Bone marrow aspirate smear — 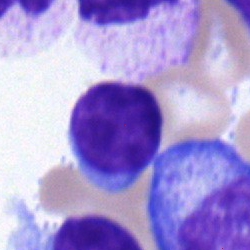
Showing a lymphocyte.